100× oil immersion. Peripheral blood film.
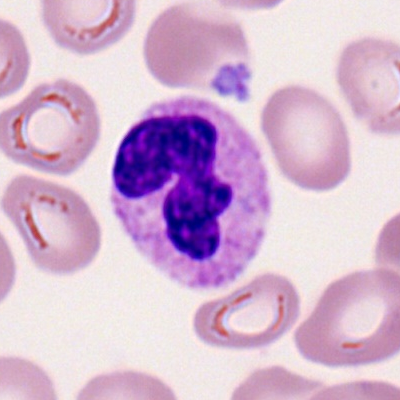The cell shown is a segmented neutrophil.